Field centered on one cell · bone marrow aspirate smear: 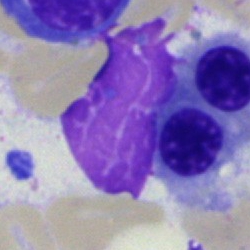Normoblast.